Brightfield, 40× oil-immersion objective · bone marrow aspirate smear
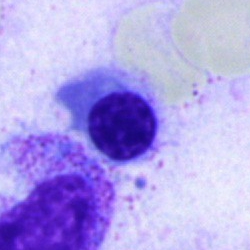

Q: What is the morphological classification of this cell?
A: This is a nucleated red blood cell.